Bone marrow aspirate smear: 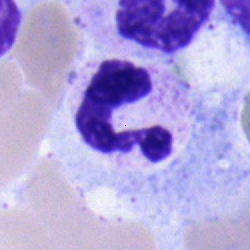 The cell shown is a segmented neutrophil.